Peripheral blood smear — 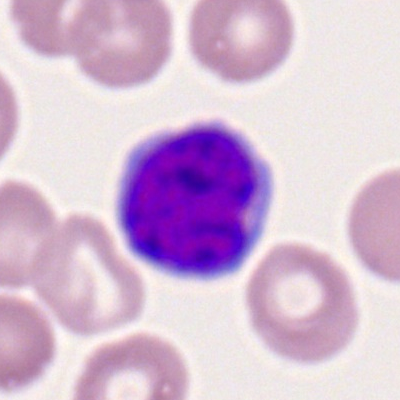 Q: What is the morphological classification of this cell?
A: It is a typical lymphocyte.